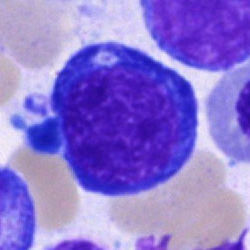 Q: Identify the cell.
A: Erythroblast.